Bone marrow aspirate smear — 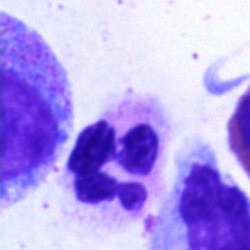
Morphology → neutrophil (segmented).